Bone marrow aspirate smear; May-Grünwald-Giemsa/Pappenheim stain.
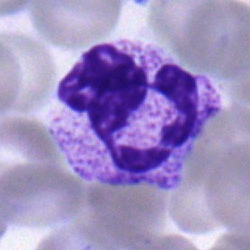 Specimen: bone marrow smear.
Morphological class: segmented neutrophil.